Bone marrow smear — 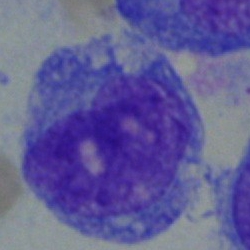Cell — monocyte.